40× oil immersion. Bone marrow aspirate smear. Pappenheim-stained.
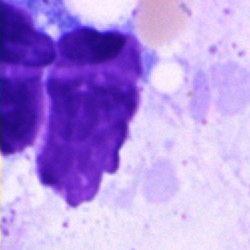

Cell = artefact.